Bone marrow aspirate smear · Pappenheim-stained — 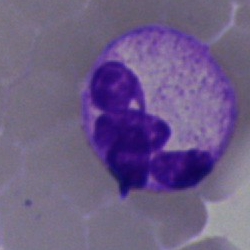Q: What is the morphological classification of this cell?
A: It is a polymorphonuclear neutrophil.